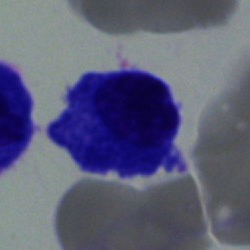
The classification is plasma cell.